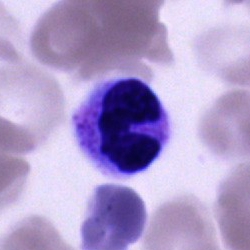
Bone marrow smear showing an unidentifiable cell.